Cropped around one cell. Bone marrow smear
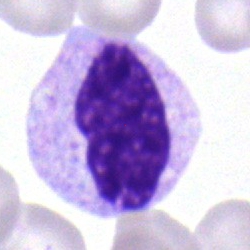

The cell shown is a neutrophil (band).